Peripheral blood smear · Romanowsky stain · cell of interest centered in the field
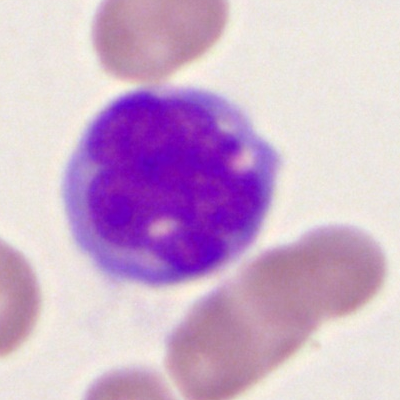
{"cell_type": "monocyte", "lineage": "myeloid"}